Bone marrow aspirate smear; field centered on one cell.
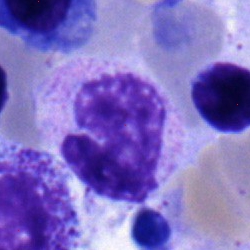The cell shown is a metamyelocyte.